Bone marrow aspirate smear. MGG-stained. 250×250 px — 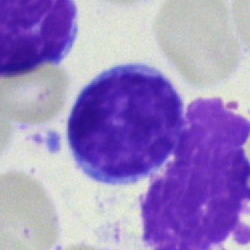The cell shown is a lymphocyte.